Bone marrow aspirate smear · single-cell crop · 40× objective, oil immersion
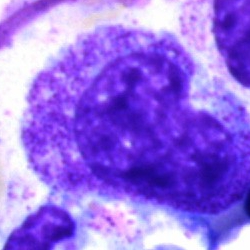 The cell shown is a progranulocyte.